Bone marrow aspirate smear
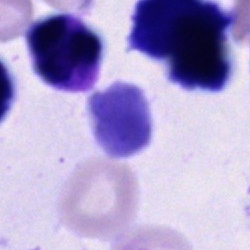Cell type — unidentifiable cell.